Pappenheim-stained · bone marrow aspirate smear — 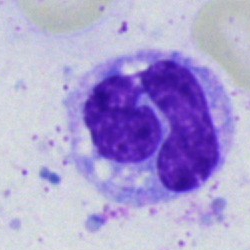Q: What type of cell is this?
A: It is a monocyte.